Bone marrow smear — 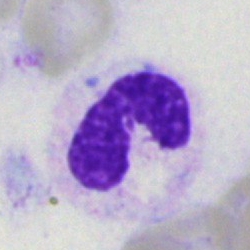 Classification = band-form neutrophil.